Image size 250×250. Bone marrow smear — 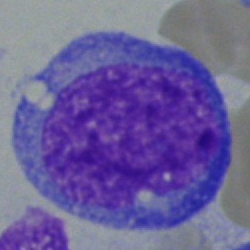
The morphological class is blast cell.